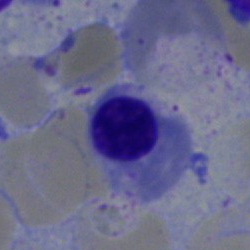Cell = nucleated red cell.